Bone marrow smear; 250 by 250 pixels.
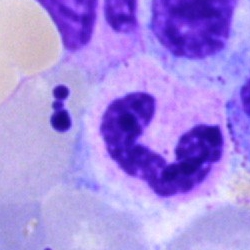

Q: What is shown here?
A: Segmented neutrophil.